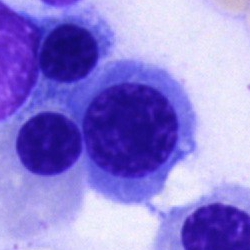
Classification = nucleated red cell.